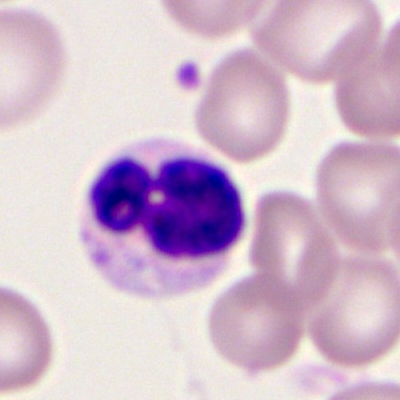The classification is neutrophil (segmented).